Peripheral blood smear: 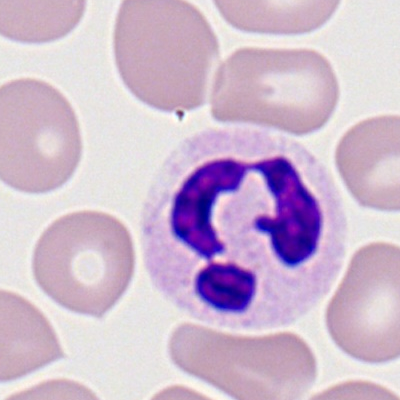Showing a neutrophil (segmented).